Brightfield, 40× oil-immersion objective. Bone marrow smear.
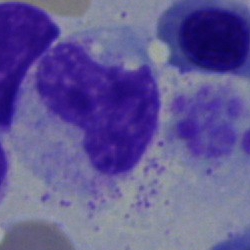 Cell — metamyelocyte.